Bone marrow smear: 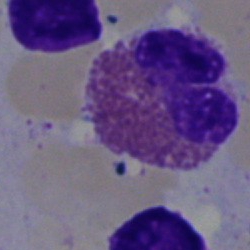{"cell_type": "eosinophil", "lineage": "myeloid"}